Cropped around one cell · bone marrow aspirate smear · brightfield microscopy, 40× oil immersion
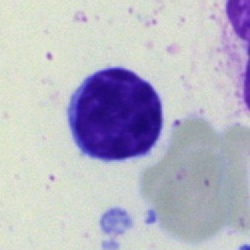 Q: What is the morphological classification of this cell?
A: A lymphocyte.